Bone marrow aspirate smear: 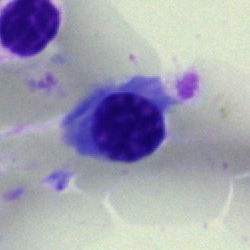 The classification is nucleated red blood cell.